Bone marrow smear — 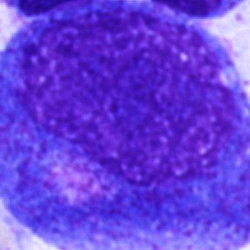 Progranulocyte.